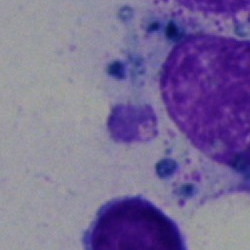
This is an artefact.